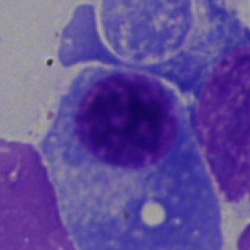 Q: What is shown here?
A: A plasmacyte.